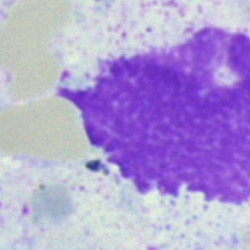
Bone marrow smear showing an artifact.